Bone marrow smear. Field centered on one cell — 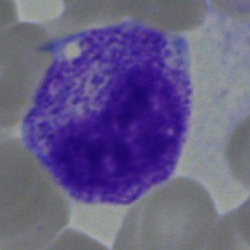
Cell — metamyelocyte.